Single-cell crop. Bone marrow smear.
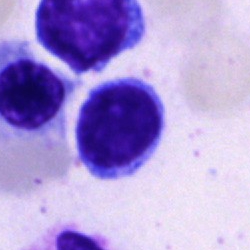
{"cell_type": "lymphocyte", "lineage": "lymphoid"}